Bone marrow smear. 250×250: 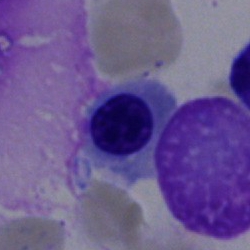
Nucleated red cell.